May-Grünwald-Giemsa/Pappenheim stain; bone marrow smear:
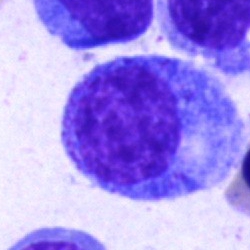

Q: What is the morphological classification of this cell?
A: It is a promyelocyte.